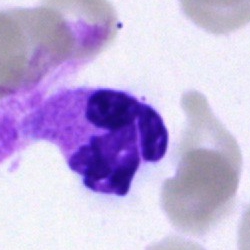

A neutrophil (segmented) on a bone marrow smear.